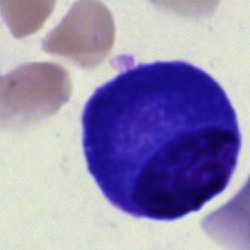
Classification: plasma cell.